Bone marrow smear.
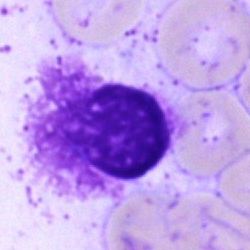 The cell shown is an artefact.